250×250 px · bone marrow smear: 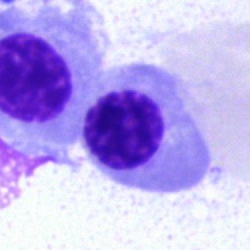
Showing a nucleated red cell.